Bone marrow aspirate smear · MGG-stained: 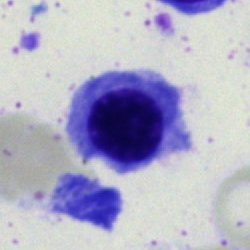 The cell shown is a normoblast.